Single-cell crop. Bone marrow aspirate smear:
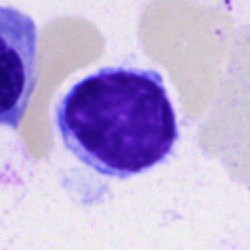 {"cell_type": "lymphocyte", "lineage": "lymphoid"}